Bone marrow smear · MGG-stained.
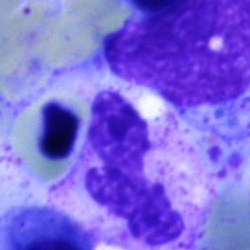
This is a polymorphonuclear neutrophil.